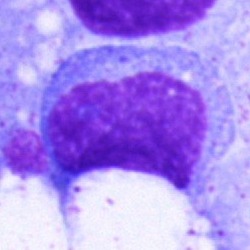Specimen: bone marrow aspirate smear.
Cell type: blast cell.